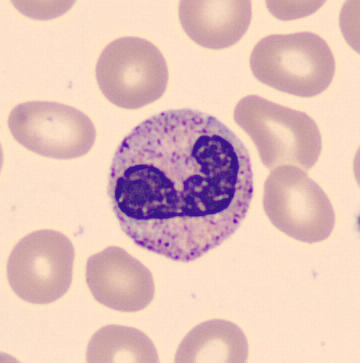

Morphological class: band-form neutrophil.

Image: Peripheral blood film.